Bone marrow smear: 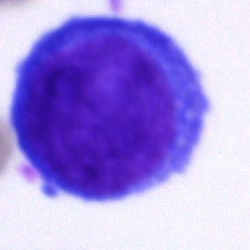Proerythroblast.